Bone marrow aspirate smear:
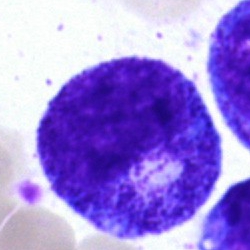
This is a progranulocyte.